250 by 250 pixels · bone marrow smear.
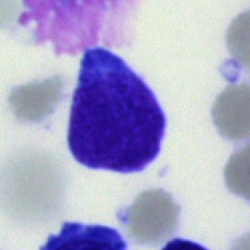Morphological class: blast cell.